Bone marrow aspirate smear.
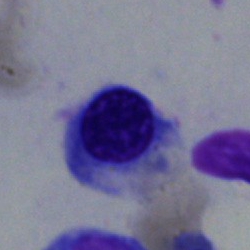 Cell — nucleated red cell.